Peripheral blood film:
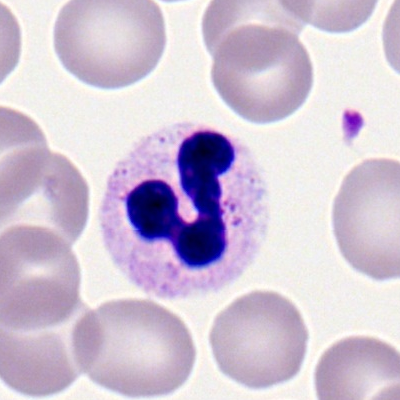

This is a polymorphonuclear neutrophil.